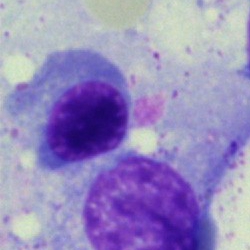The cell type is normoblast.